May-Grünwald-Giemsa/Pappenheim stain. Bone marrow smear. 250 by 250 pixels: 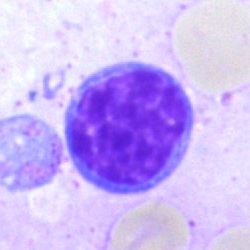 Cell = lymphocyte.